Bone marrow smear:
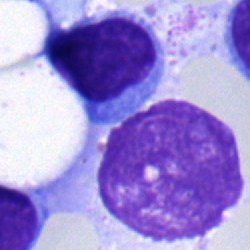Q: What is shown here?
A: A lymphocyte.